Bone marrow smear
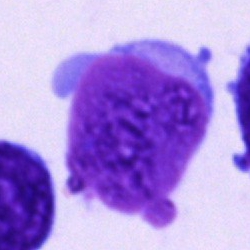Unidentifiable cell.